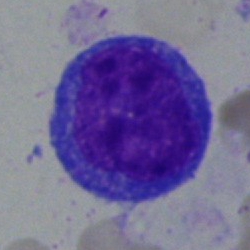 Impression — blast.